Bone marrow smear
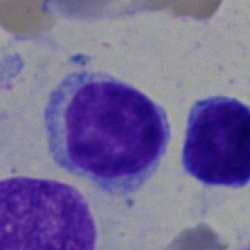 Cell at the center identified as a lymphocyte.